Peripheral blood smear. 100× oil immersion.
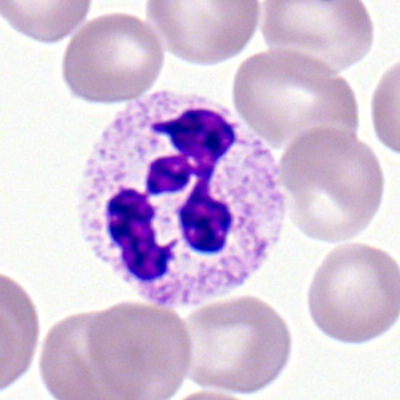Q: What type of cell is this?
A: Polymorphonuclear neutrophil.